Bone marrow smear; 250×250 — 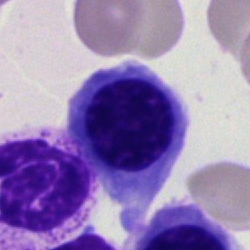

Q: What type of cell is this?
A: It is a nucleated red cell.